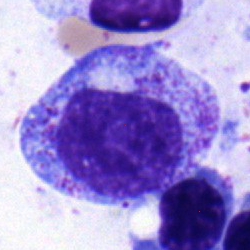 Bone marrow smear showing a myelocyte.